Bone marrow aspirate smear. MGG-stained
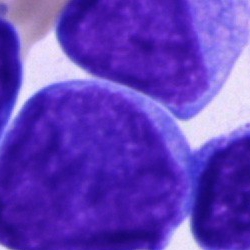

Specimen: bone marrow aspirate smear.
Classification: blast.